Bone marrow smear; 250×250 px — 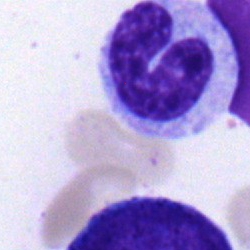
The cell is neutrophil (band).